Bone marrow smear:
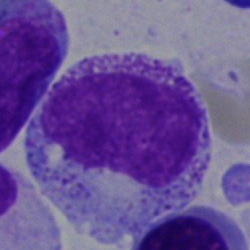 Showing a myelocyte.